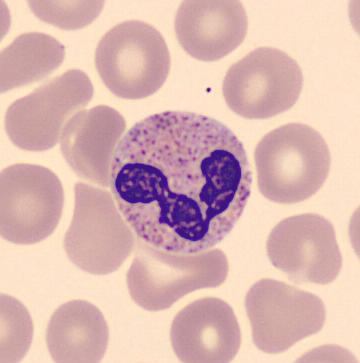Segmented neutrophil.